Bone marrow aspirate smear — 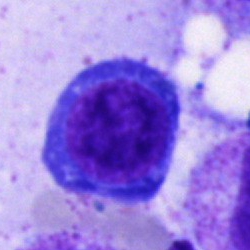
Showing a nucleated red blood cell.